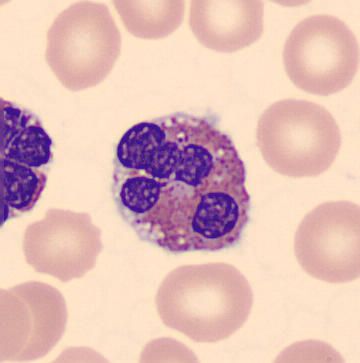 Eosinophilic granulocyte.

Image: Peripheral blood film.